Bone marrow aspirate smear. 40× oil immersion. Cropped around one cell: 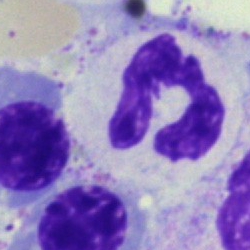 The cell shown is a segmented neutrophil.